Bone marrow smear · MGG-stained: 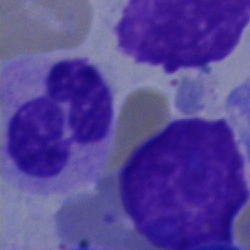

This is a neutrophil (segmented).